Bone marrow aspirate smear.
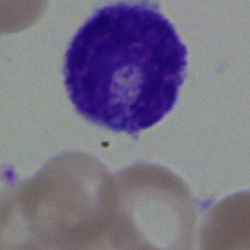

Cell — metamyelocyte.